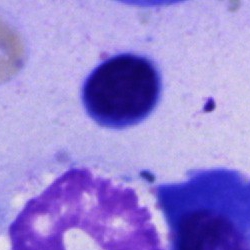

Q: What is shown here?
A: Unidentifiable cell.